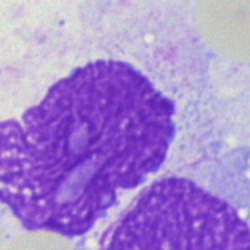Cell type = artifact.